MGG-stained. Bone marrow aspirate smear:
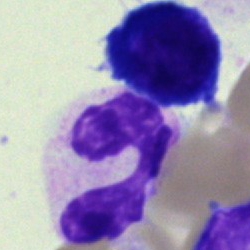Specimen: bone marrow smear.
Morphological class: polymorphonuclear neutrophil.
Lineage: myeloid.